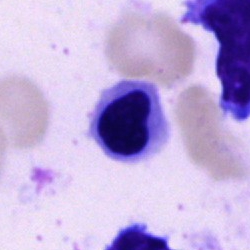

Morphology → nucleated red cell.